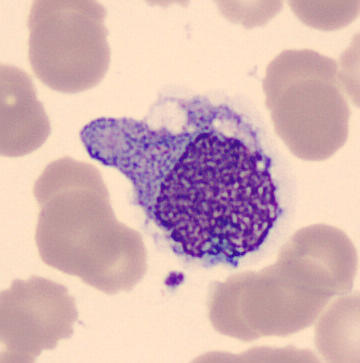

Acquisition: Peripheral blood smear. Monocyte.